Bone marrow aspirate smear:
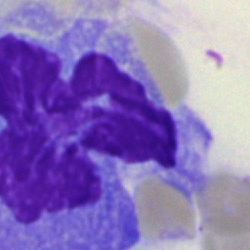

Morphological class = artifact.